Peripheral blood smear
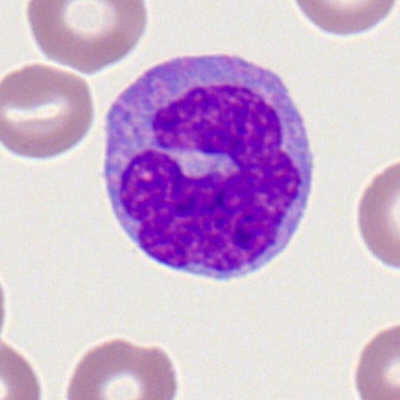Specimen: peripheral blood film.
Classification: monocyte.
Lineage: myeloid.